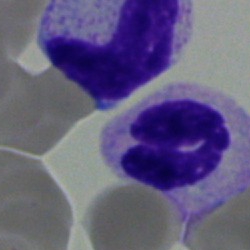 Showing a band-form neutrophil.